Bone marrow smear · 40× objective, oil immersion
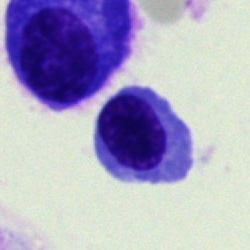 Cell at the center identified as an erythroblast.